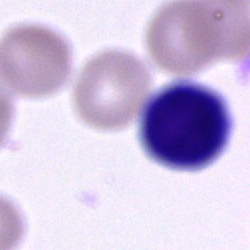

Classification = unidentifiable cell.